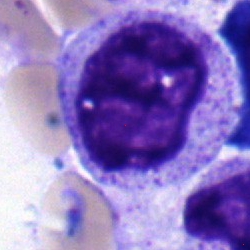
Q: What is the morphological classification of this cell?
A: It is a myelocyte.